Peripheral blood smear — 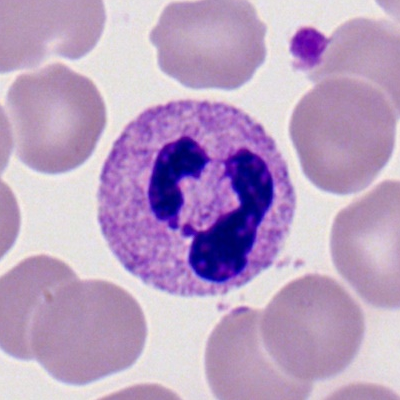 Showing a polymorphonuclear neutrophil.